May-Grünwald-Giemsa/Pappenheim stain. Bone marrow aspirate smear. Brightfield, 40× oil-immersion objective — 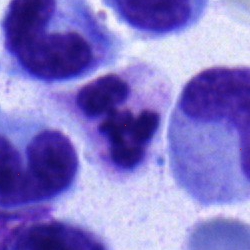
{"cell_type": "segmented neutrophil"}